Single-cell crop; bone marrow smear
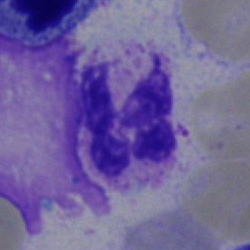Showing a neutrophil (segmented).